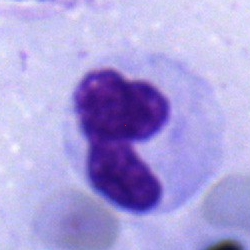 A monocyte on a bone marrow smear.